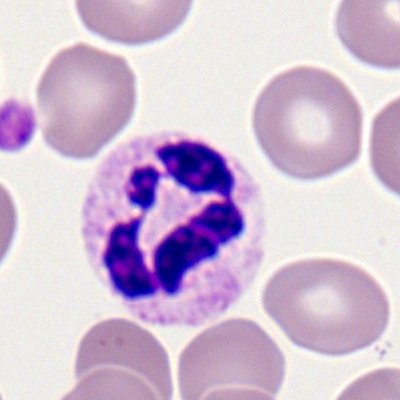

The cell shown is a neutrophil (segmented).